Peripheral blood film; field centered on one cell.
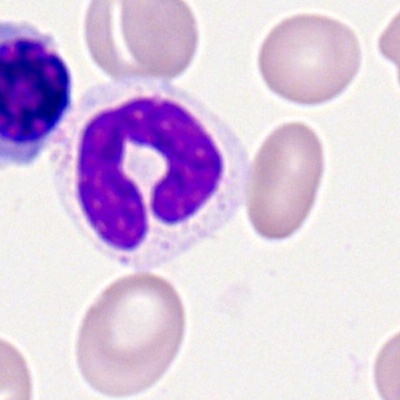
Segmented neutrophil.